MGG-stained · brightfield microscopy, 40× oil immersion · bone marrow aspirate smear
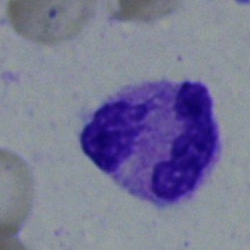
Classification — neutrophil (segmented).